Bone marrow smear: 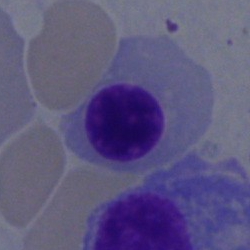 Cell at the center identified as an erythroblast.